Bone marrow smear
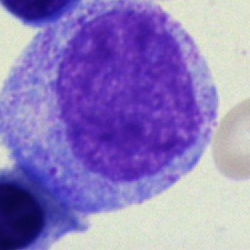 Promyelocyte.